Bone marrow smear · brightfield, 40× oil-immersion objective — 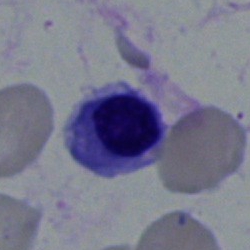 The morphological class is nucleated red blood cell.